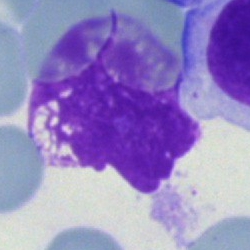

The classification is artifact.